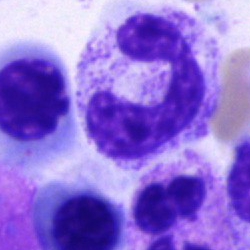

Bone marrow aspirate smear, cell at the center — band-form neutrophil.